Bone marrow aspirate smear; 250×250 px: 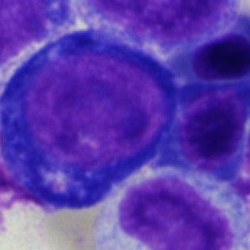
Morphology → pronormoblast.